Cell of interest centered in the field; 250 by 250 pixels; bone marrow aspirate smear.
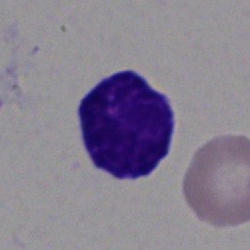The cell type is blast.